M8 digital microscope (Precipoint), 100× oil immersion. Peripheral blood film. Romanowsky-stained:
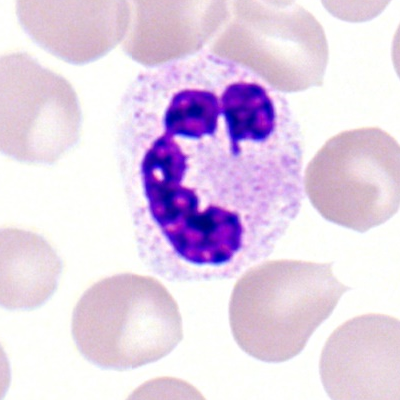

Morphology consistent with a polymorphonuclear neutrophil.